Brightfield, 40× oil-immersion objective; image size 250×250; bone marrow smear — 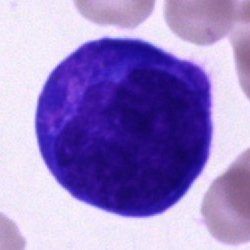

Specimen: bone marrow aspirate smear.
Cell: unidentifiable cell.